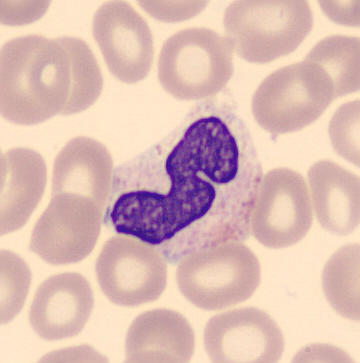

Preparation: Peripheral blood film.

Band-form neutrophil.